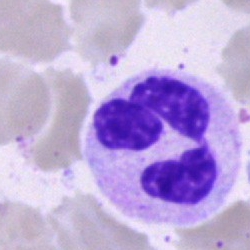Cell = neutrophil (segmented).